Bone marrow smear; cell of interest centered in the field.
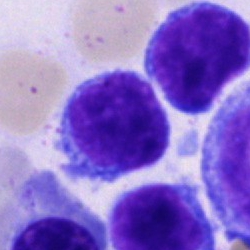 A lymphocyte.